Bone marrow smear: 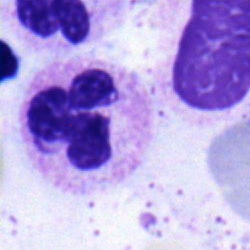{"cell_type": "polymorphonuclear neutrophil"}